Bone marrow smear; MGG-stained: 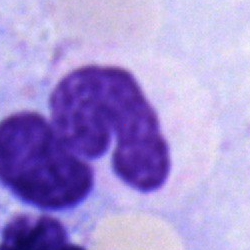The cell is neutrophil (segmented).